Bone marrow smear; brightfield, 40× oil-immersion objective: 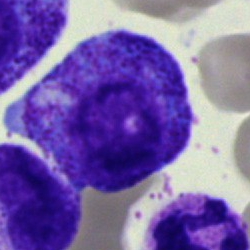 Cell at the center identified as a progranulocyte.